Image size 250×250 · bone marrow smear · 40× oil immersion:
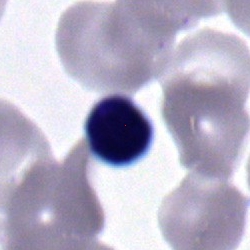

The cell shown is a lymphocyte.